Bone marrow aspirate smear. May-Grünwald-Giemsa/Pappenheim stain. Single-cell crop.
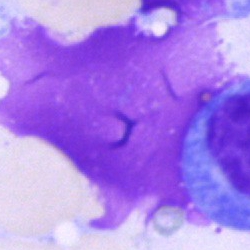

Morphology — artifact.